Cropped around one cell. Bone marrow aspirate smear
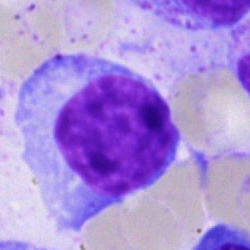Specimen: bone marrow aspirate smear.
Cell: lymphocyte.
Lineage: lymphoid.